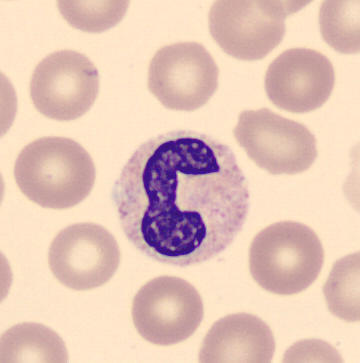
Acquisition: Peripheral blood smear · 360 by 363 pixels.
Impression → band neutrophil.